Bone marrow aspirate smear — 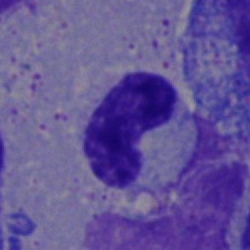
Classification = band neutrophil.